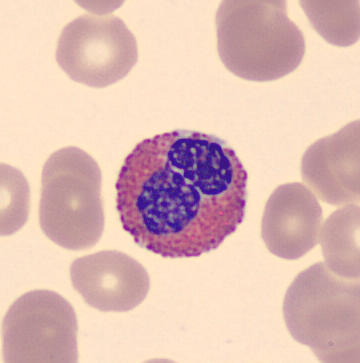Image: Peripheral blood smear. Automated cell imaging (CellaVision DM96).

The cell shown is an eosinophil.